Bone marrow aspirate smear
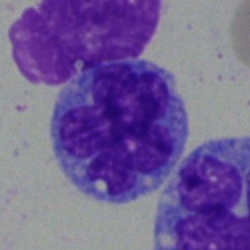Morphological class — monocyte.